May-Grünwald-Giemsa/Pappenheim stain · bone marrow smear: 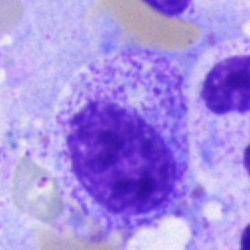
Morphology consistent with a myelocyte.